Bone marrow aspirate smear
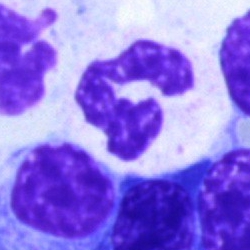
Specimen: bone marrow smear.
Cell: neutrophil (segmented).